Bone marrow aspirate smear · Pappenheim-stained · 40× objective, oil immersion.
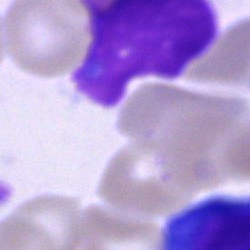

An artifact.